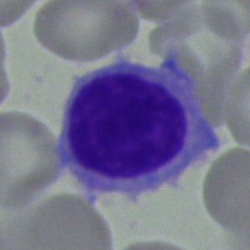
The cell shown is a lymphocyte.